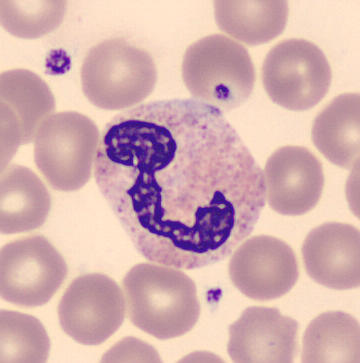

Peripheral blood film, cell at the center — neutrophil (segmented).